Bone marrow aspirate smear: 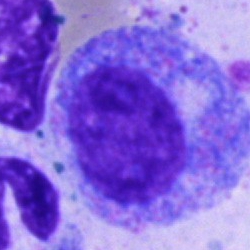A progranulocyte.